Pappenheim-stained; 40× oil immersion; bone marrow smear.
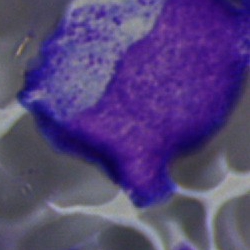Morphology → myelocyte.